Peripheral blood smear:
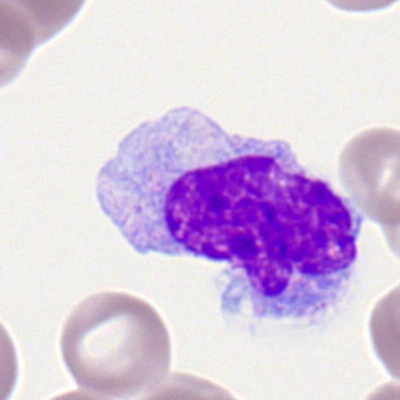
Impression → monocyte.